Bone marrow aspirate smear.
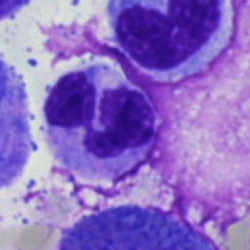 Specimen: bone marrow aspirate smear.
Classification: polymorphonuclear neutrophil.
Lineage: myeloid.